Peripheral blood smear — 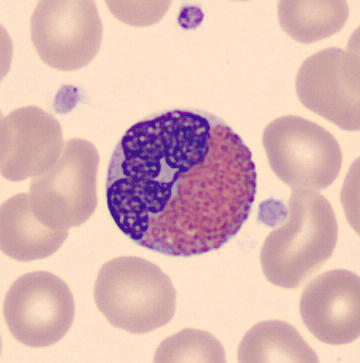 The cell type is eosinophil.